250×250; bone marrow smear; cell of interest centered in the field: 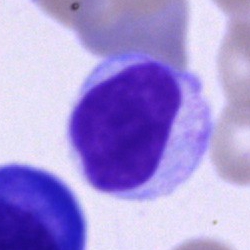 The cell shown is a lymphocyte.